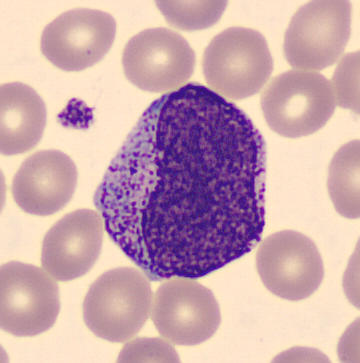
Specimen: peripheral blood film.
Cell: progranulocyte. Preparation: May-Grünwald-Giemsa-stained; CellaVision DM96 digital cell image.